40× oil immersion · 250 by 250 pixels · bone marrow smear: 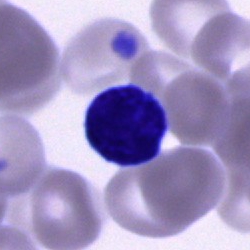
Cell: lymphocyte.